Bone marrow smear.
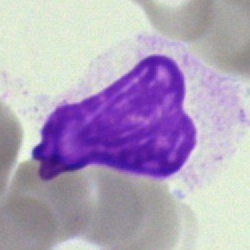 Q: What is shown here?
A: It is an artefact.